Cropped around one cell; bone marrow aspirate smear
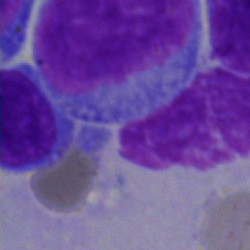 Q: What is shown here?
A: A blast.